Bone marrow aspirate smear — 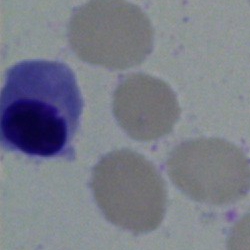
Showing a nucleated red cell.